Bone marrow aspirate smear — 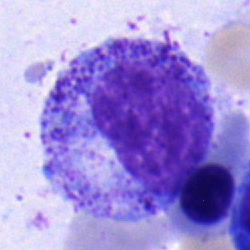 This is a progranulocyte.